Peripheral blood film — 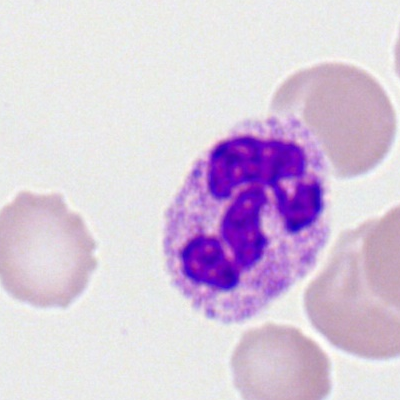

Classification: polymorphonuclear neutrophil.